Cell of interest centered in the field; bone marrow smear.
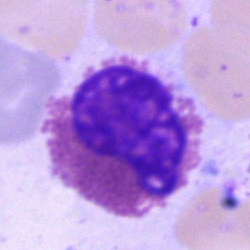 Showing an eosinophil.